Bone marrow aspirate smear · 250×250 px — 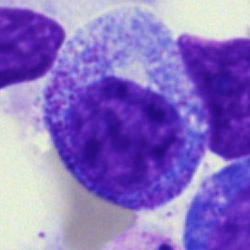

Classification: promyelocyte.